Bone marrow aspirate smear; May-Grünwald-Giemsa stain:
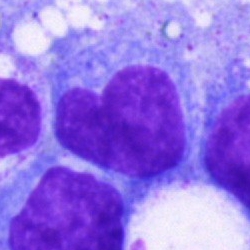Classification: blast.